Bone marrow smear; cell of interest centered in the field; 250×250:
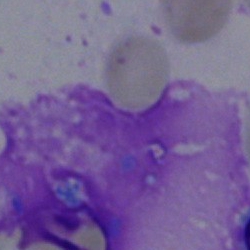
Cell at the center identified as an artifact.